Bone marrow smear · 250×250 · cropped around one cell:
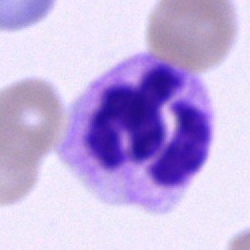

The cell shown is a polymorphonuclear neutrophil.